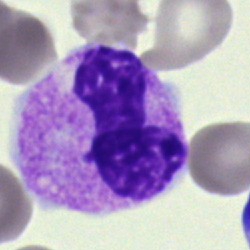Morphological class: neutrophil (band).